Bone marrow aspirate smear · single-cell crop · 250×250 px.
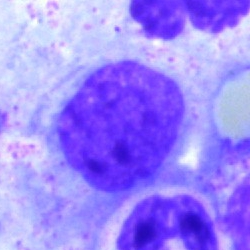

The cell is lymphocyte.